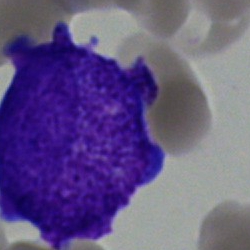

Specimen: bone marrow aspirate smear.
Morphological class: blast cell.